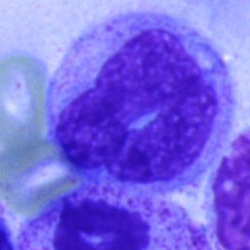Specimen: bone marrow smear.
Classification: monocyte.